Bone marrow aspirate smear:
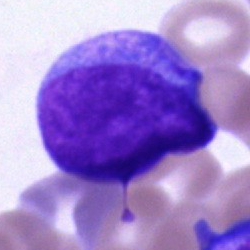 Morphological class: blast cell.